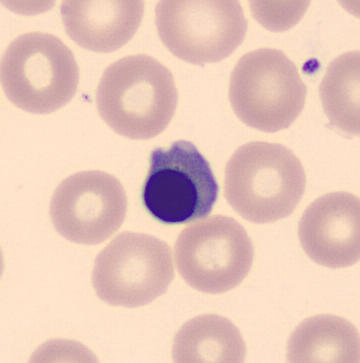Impression — erythroblast.